Bone marrow smear:
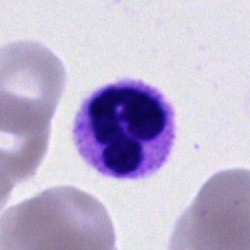
Showing a segmented neutrophil.